Peripheral blood film. MGG-stained
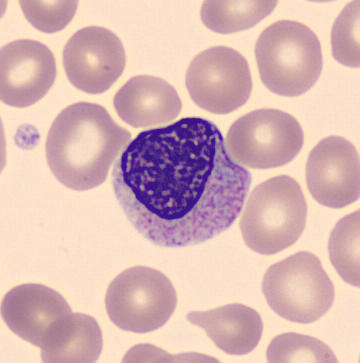Q: Which cell type is shown here?
A: A myelocyte.